Bone marrow smear: 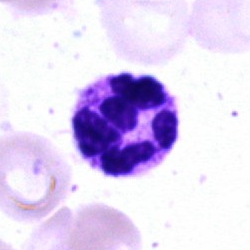
Morphology consistent with a segmented neutrophil.